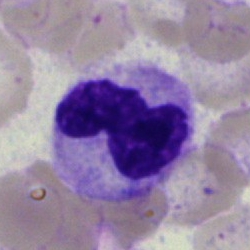Morphological class: neutrophil (band).